Brightfield, 40× oil-immersion objective · cropped around one cell · bone marrow smear:
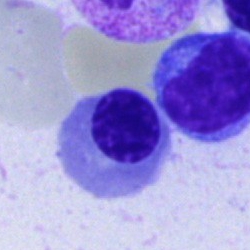 Morphological class = nucleated red cell.